250×250 px · bone marrow smear.
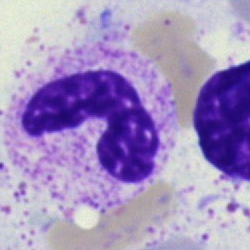The morphological class is polymorphonuclear neutrophil.